Bone marrow aspirate smear. Brightfield, 40× oil-immersion objective
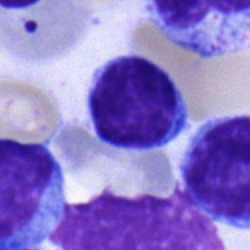
{"cell_type": "lymphocyte", "lineage": "lymphoid"}